250×250 px; MGG-stained; bone marrow aspirate smear
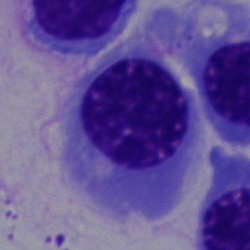

Morphology → nucleated red blood cell.